Bone marrow aspirate smear — 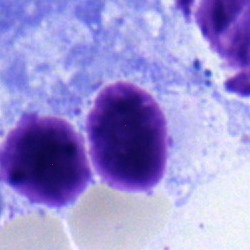

The cell shown is a lymphocyte.